Bone marrow smear. Pappenheim-stained — 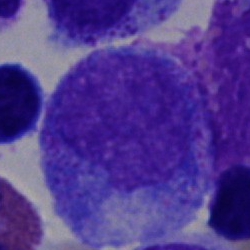 The cell shown is a progranulocyte.